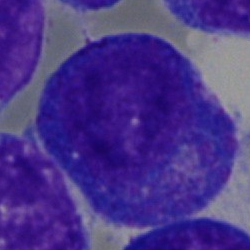 Cell: progranulocyte.